Peripheral blood film: 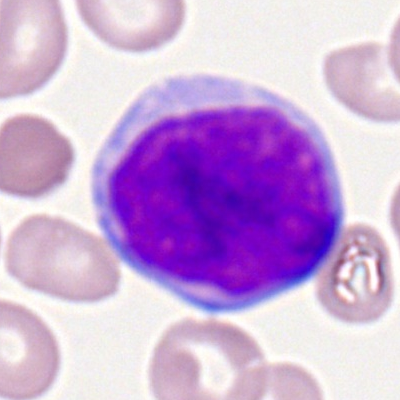Showing a myeloid blast.